Bone marrow smear.
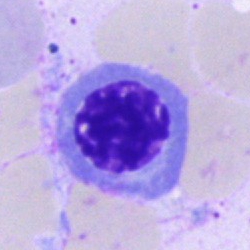Morphology → nucleated red blood cell.